MGG-stained · single-cell crop · bone marrow smear: 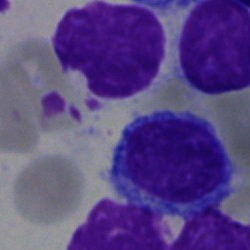

Morphology consistent with a lymphocyte.